Bone marrow smear:
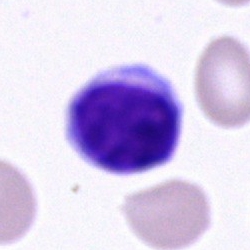 Specimen: bone marrow smear.
Cell type: lymphocyte.
Lineage: lymphoid.